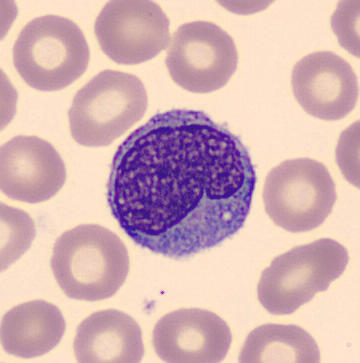 Showing a monocyte.

Peripheral blood smear.